Bone marrow aspirate smear.
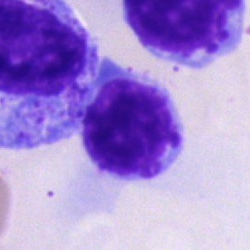Cell type = lymphocyte.